Bone marrow smear; field centered on one cell — 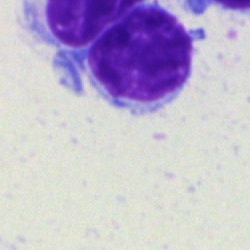
Unidentifiable cell.